Bone marrow smear · brightfield, 40× oil-immersion objective — 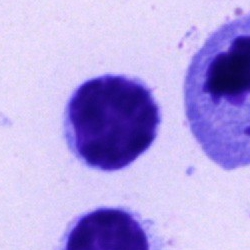
This is a lymphocyte.